Bone marrow smear. MGG-stained. 40× oil immersion
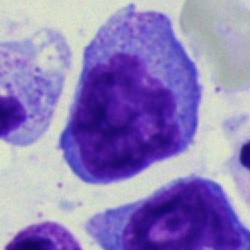 This is a lymphocyte.